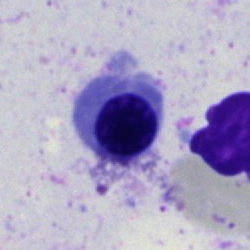
Bone marrow aspirate smear, cell at the center — nucleated red cell.